Bone marrow smear. 250×250
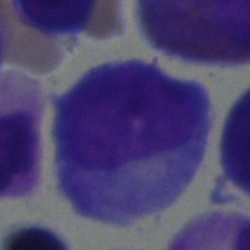

The morphological class is myelocyte.